Bone marrow aspirate smear.
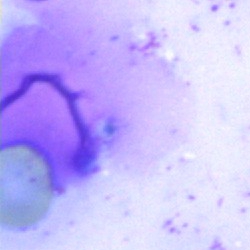
Cell at the center identified as an artefact.